40× objective, oil immersion. Bone marrow aspirate smear. May-Grünwald-Giemsa/Pappenheim stain — 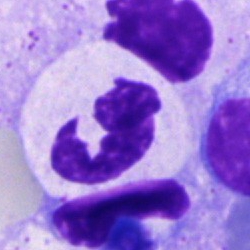This is a polymorphonuclear neutrophil.